Bone marrow smear: 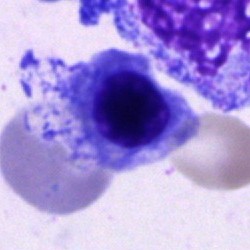
Classification: nucleated red blood cell.